Bone marrow smear — 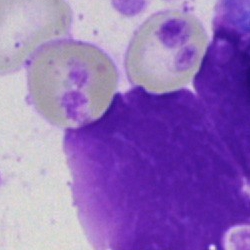This is an artifact.